Bone marrow smear
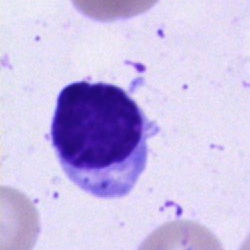
Morphology → lymphocyte.